Field centered on one cell · 100× objective, oil immersion · peripheral blood smear.
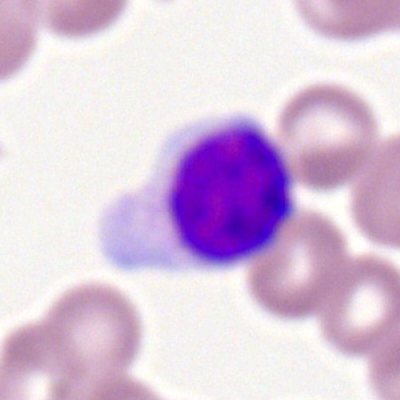
Q: Identify the cell.
A: A typical lymphocyte.